Romanowsky-type stain · 400×400 px · peripheral blood film.
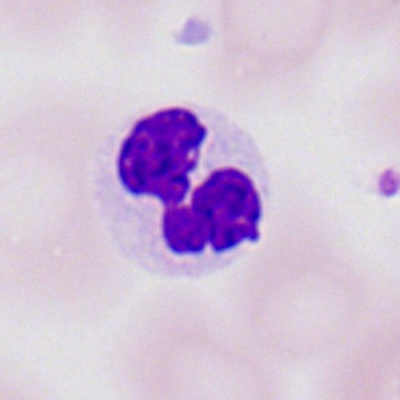

This is a segmented neutrophil.